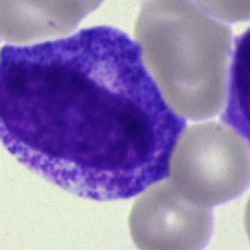Classification: myelocyte.